MGG-stained · bone marrow aspirate smear
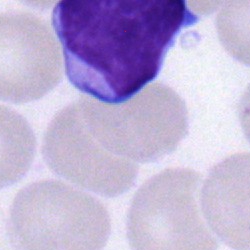A lymphocyte.